Bone marrow aspirate smear — 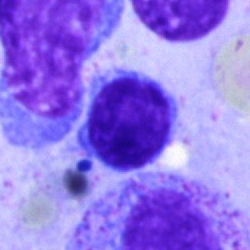 Cell = lymphocyte.